Bone marrow smear
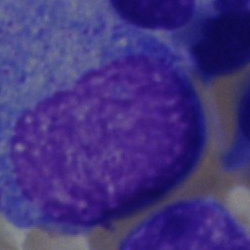

Morphology consistent with a promyelocyte.